May-Grünwald-Giemsa/Pappenheim stain; bone marrow aspirate smear:
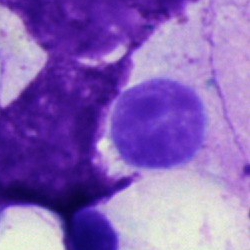

Q: Identify the cell.
A: This is a lymphocyte.